Bone marrow smear
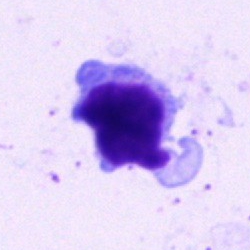The cell is lymphocyte.